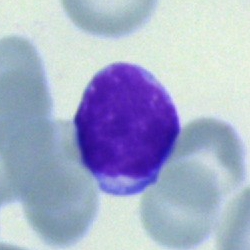
Cell — lymphocyte.